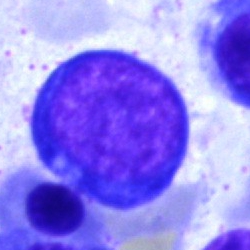

Cell type: normoblast.